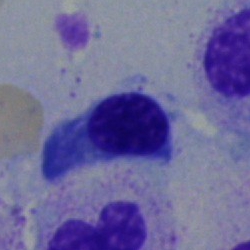
Classification = erythroblast.